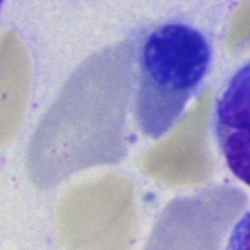

Classification: artifact.